Image size 250×250. Brightfield microscopy, 40× oil immersion. Bone marrow smear.
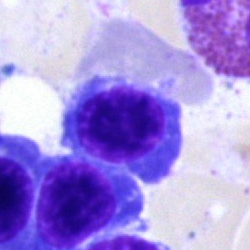Specimen: bone marrow smear.
Cell: normoblast.
Lineage: erythroid.